Bone marrow aspirate smear — 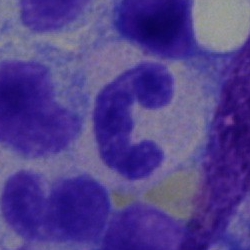

Showing a polymorphonuclear neutrophil.